Bone marrow smear:
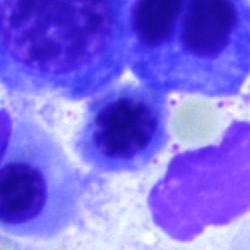Morphology consistent with an erythroblast.